Peripheral blood film: 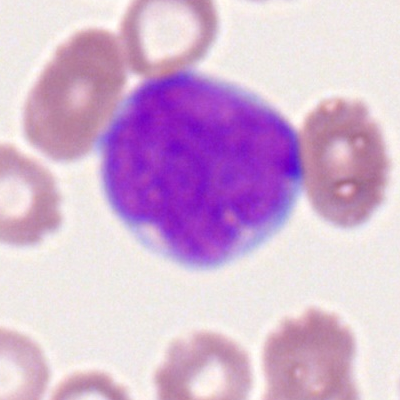 Morphology → myeloblast.